Peripheral blood film — 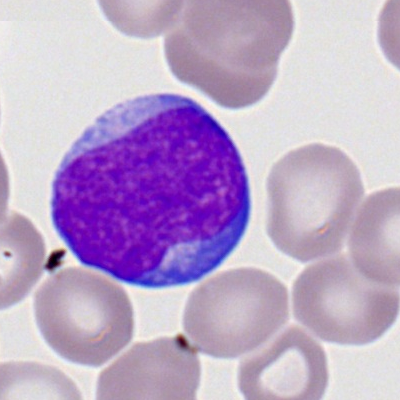
Cell type: myeloid blast.